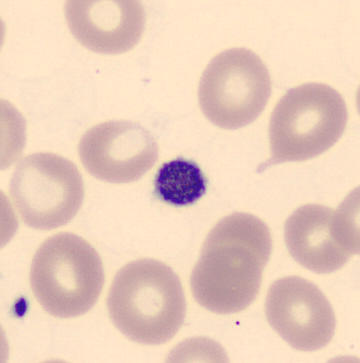
Platelet. Preparation: Peripheral blood film.